Peripheral blood smear: 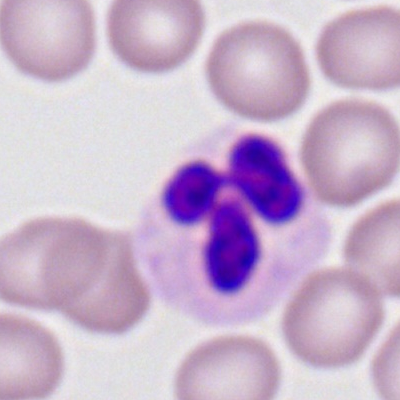 Polymorphonuclear neutrophil.